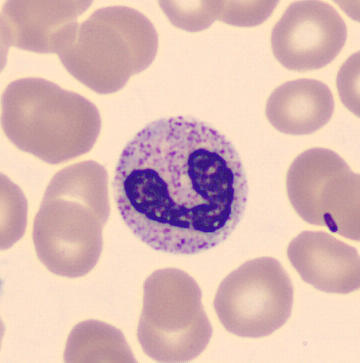 Q: What cell is this?
A: This is a stab cell.
Peripheral blood film.